Bone marrow smear.
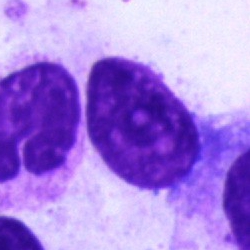Morphology consistent with an artefact.